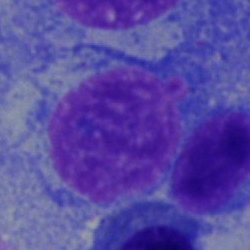
Single-cell crop from a bone marrow smear: plasma cell.